Bone marrow aspirate smear:
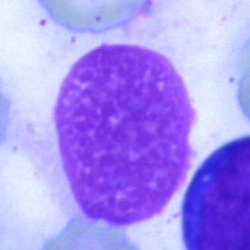

Specimen: bone marrow aspirate smear.
Cell type: artifact.